Bone marrow aspirate smear:
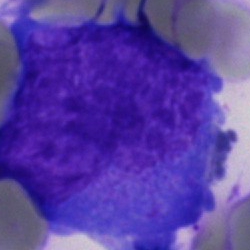 Cell type: blast.